Bone marrow aspirate smear
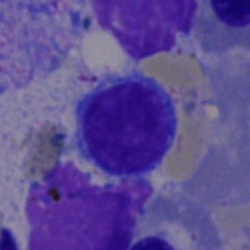This is a lymphocyte.